MGG-stained; bone marrow smear — 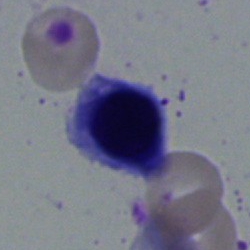
Q: What is shown here?
A: It is a nucleated red blood cell.